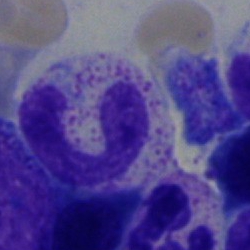 A band-form neutrophil.